Bone marrow smear. May-Grünwald-Giemsa/Pappenheim stain: 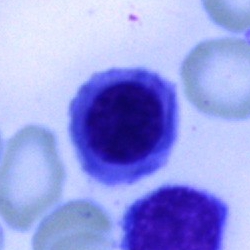 This is a normoblast.